Bone marrow smear; brightfield, 40× oil-immersion objective:
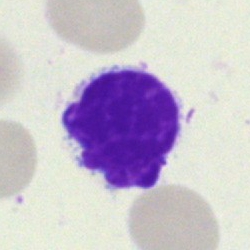An artifact.